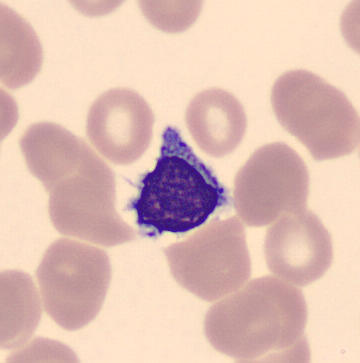

This is a lymphocyte. Image: Peripheral blood smear.